Bone marrow smear; single-cell crop.
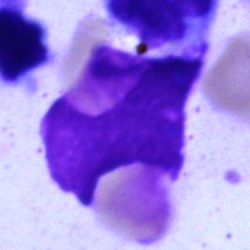Morphology — artefact.